Bone marrow aspirate smear; image size 250×250; brightfield microscopy, 40× oil immersion
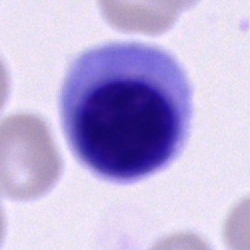 A nucleated red cell.